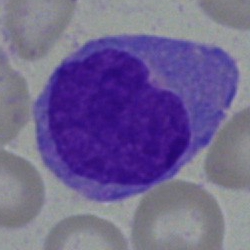
Classification = monocyte.